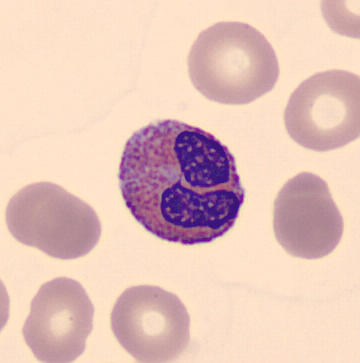Peripheral blood film. Morphological class — eosinophilic granulocyte.